Bone marrow aspirate smear. 250×250 px:
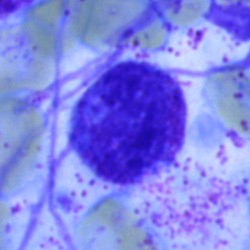 Artefact.